Bone marrow smear
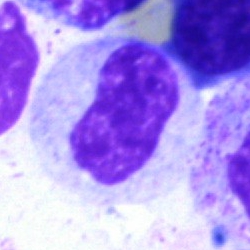

A stab cell.